Bone marrow smear: 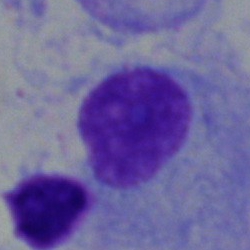 Morphology — plasma cell.